Bone marrow aspirate smear · single-cell crop.
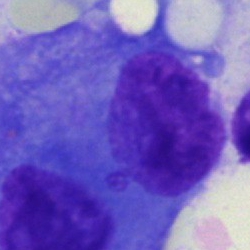
The classification is plasmacyte.